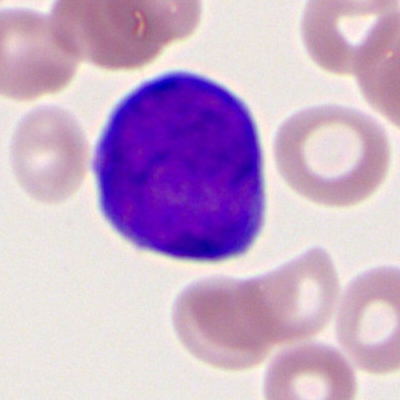
{"cell_type": "myeloid blast", "lineage": "myeloid"}